May-Grünwald-Giemsa/Pappenheim stain · 250 by 250 pixels · bone marrow aspirate smear
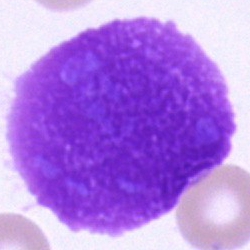An artifact.